250 by 250 pixels. Bone marrow aspirate smear. Cropped around one cell: 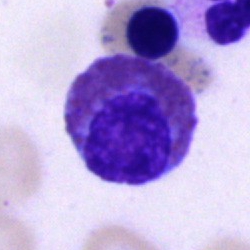Cell at the center identified as an eosinophilic granulocyte.